Bone marrow aspirate smear · brightfield microscopy, 40× oil immersion:
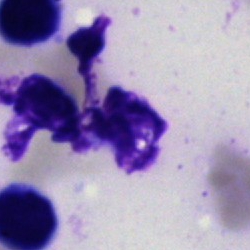Specimen: bone marrow smear.
Morphological class: artefact.